40× objective, oil immersion · bone marrow aspirate smear.
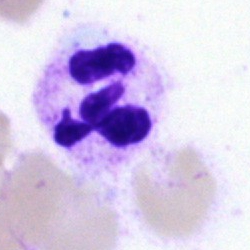

Impression — segmented neutrophil.